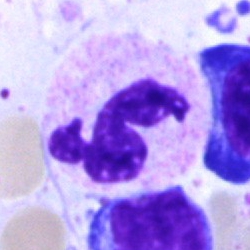

This is a segmented neutrophil.